Pappenheim-stained. Bone marrow aspirate smear. Single-cell crop — 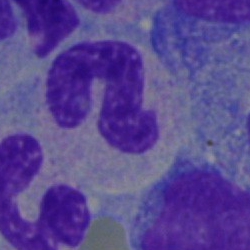Morphological class — erythroblast.